Single-cell crop; bone marrow aspirate smear — 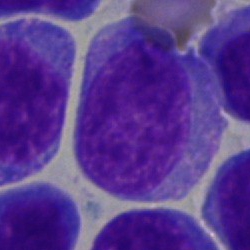
Q: Identify the cell.
A: Blast.